Bone marrow aspirate smear; Pappenheim-stained:
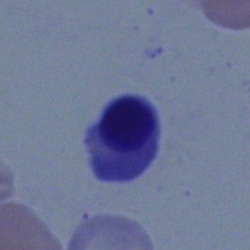 Specimen: bone marrow aspirate smear.
Cell type: nucleated red cell.
Lineage: erythroid.